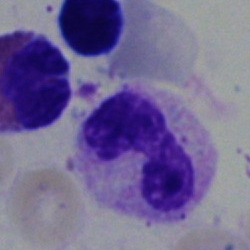The cell shown is a band neutrophil.